Bone marrow smear — 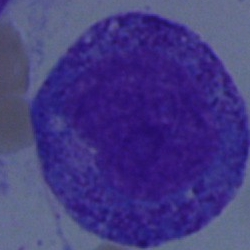
Morphology consistent with a promyelocyte.